250×250 px · Pappenheim-stained · bone marrow smear:
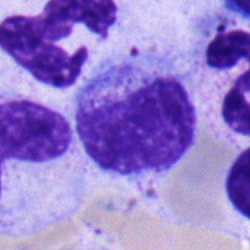Cell = metamyelocyte.